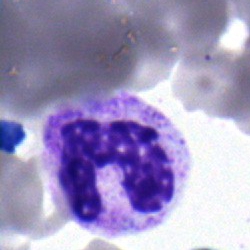 Specimen: bone marrow smear.
Cell: polymorphonuclear neutrophil.
Lineage: myeloid.